Bone marrow aspirate smear · May-Grünwald-Giemsa/Pappenheim stain: 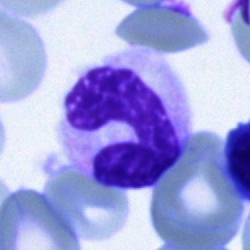

Classification: segmented neutrophil.